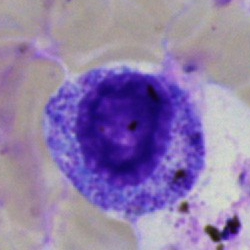 Showing a myelocyte.